Bone marrow aspirate smear.
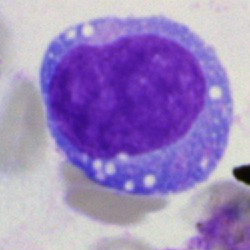 Specimen: bone marrow smear.
Classification: blast.